Bone marrow smear: 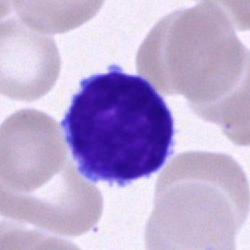 Specimen: bone marrow smear.
Classification: lymphocyte.
Lineage: lymphoid.